Bone marrow smear — 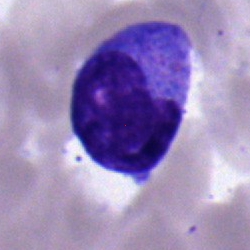Monocyte.